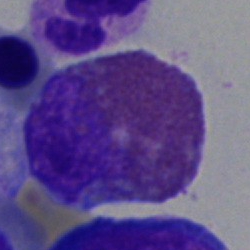

Cell = eosinophil.